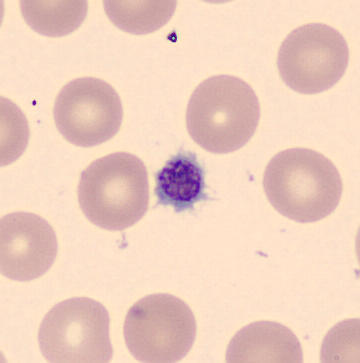Image: Peripheral blood smear.
A platelet.